Bone marrow aspirate smear: 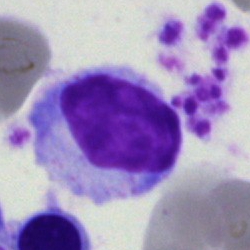 Impression — lymphocyte.